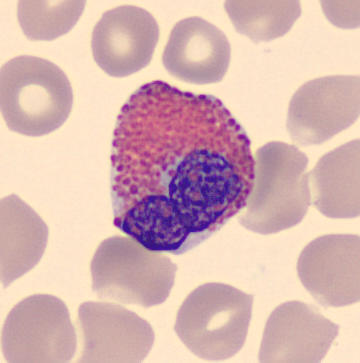
Preparation: May-Grünwald-Giemsa-stained · peripheral blood smear · 360×363 px. Cell at the center identified as an eosinophilic granulocyte.